Bone marrow aspirate smear
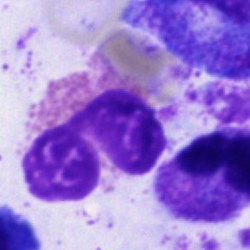

Cell = eosinophilic granulocyte.